Bone marrow aspirate smear. 40× oil immersion — 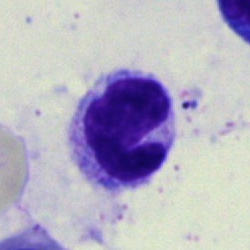

Polymorphonuclear neutrophil.